Bone marrow smear.
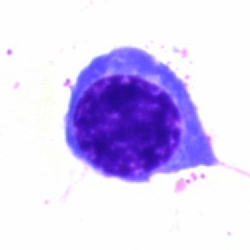

The cell is erythroblast.